40× oil immersion · bone marrow smear · cell of interest centered in the field:
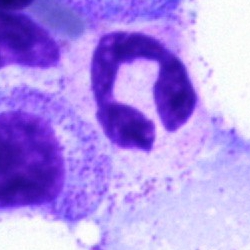Morphology consistent with a segmented neutrophil.